Bone marrow aspirate smear · brightfield microscopy, 40× oil immersion — 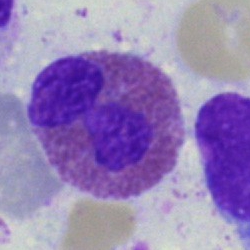

Classification — eosinophil.